Image size 250×250 · bone marrow smear:
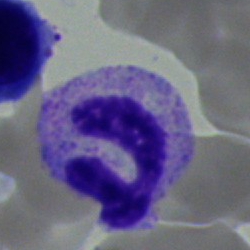Cell at the center identified as a neutrophil (segmented).